Bone marrow aspirate smear · field centered on one cell
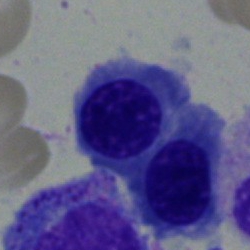Cell: nucleated red blood cell.